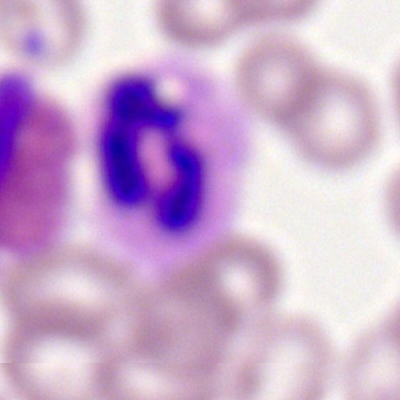Specimen: peripheral blood smear.
Classification: neutrophil (segmented).